Bone marrow smear
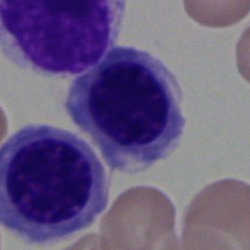 Classification = normoblast.